Bone marrow smear.
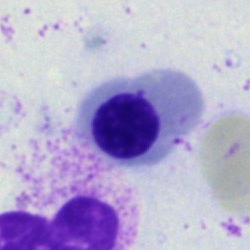
Nucleated red blood cell.